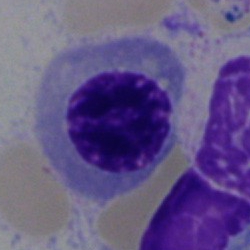Cell at the center identified as an erythroblast.